Bone marrow aspirate smear · MGG-stained:
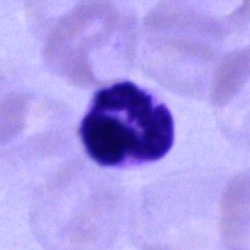

Q: Which cell type is shown here?
A: Polymorphonuclear neutrophil.